Bone marrow aspirate smear. Image size 250×250.
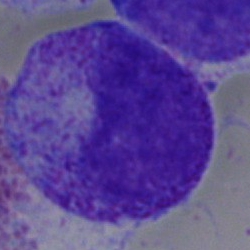

Morphology consistent with a progranulocyte.